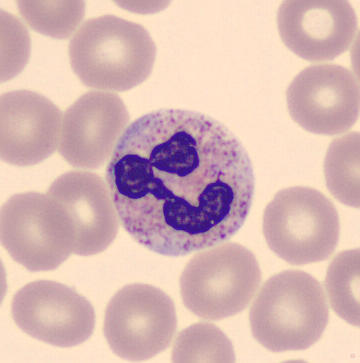Morphology → segmented neutrophil. Acquisition: MGG stain; peripheral blood smear; 360×363.